Bone marrow smear · image size 250×250 · field centered on one cell.
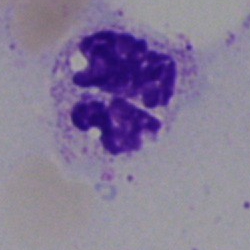 Q: What is the morphological classification of this cell?
A: This is a polymorphonuclear neutrophil.